250×250 px · May-Grünwald-Giemsa/Pappenheim stain · bone marrow smear:
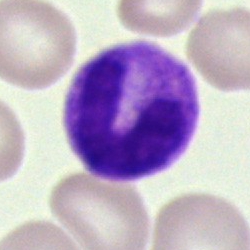
Stab cell.